Bone marrow aspirate smear. 250 by 250 pixels
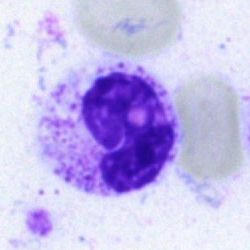
Specimen: bone marrow smear.
Cell: polymorphonuclear neutrophil.